Bone marrow aspirate smear.
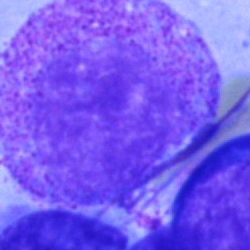

Cell = myelocyte.